MGG-stained. Bone marrow aspirate smear. Single-cell crop — 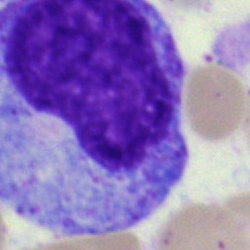 Q: What cell is this?
A: A progranulocyte.